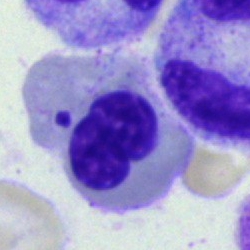Classification — normoblast.